Bone marrow smear; 250 by 250 pixels.
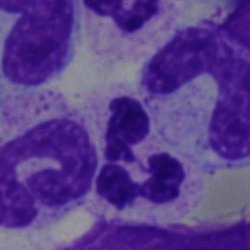
Showing a neutrophil (segmented).